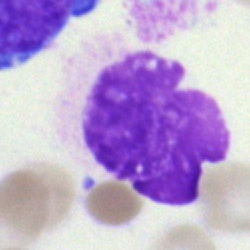
Classification — artefact.